Bone marrow smear; May-Grünwald-Giemsa/Pappenheim stain
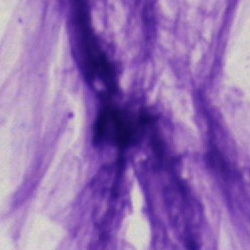Specimen: bone marrow smear.
Morphological class: artefact.